Bone marrow smear; field centered on one cell: 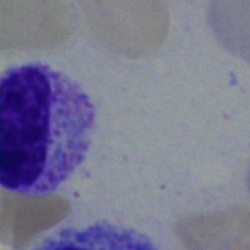

{"cell_type": "myelocyte"}